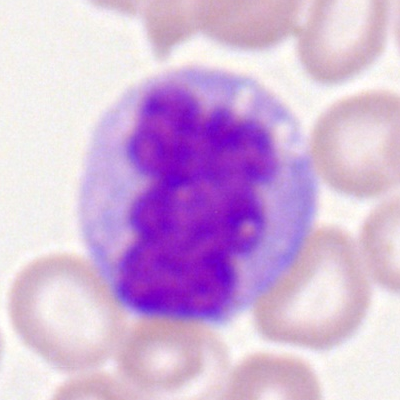

Cell type: monocyte.